Bone marrow aspirate smear · brightfield microscopy, 40× oil immersion: 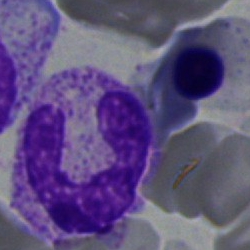

{"cell_type": "neutrophil (band)"}